Bone marrow smear
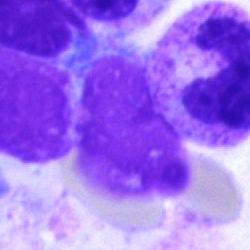
An artifact.